Bone marrow aspirate smear — 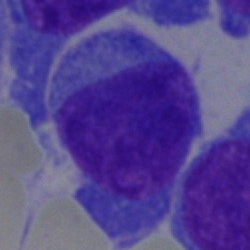

Cell — plasma cell.